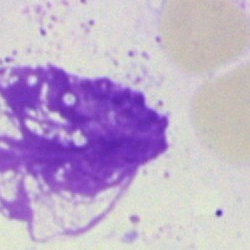
Impression → artefact.